Bone marrow smear
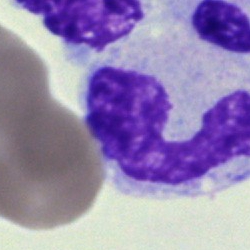

Impression — band-form neutrophil.